Bone marrow smear — 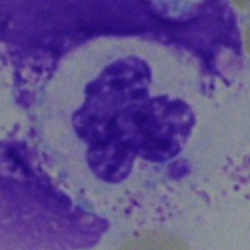

This is a polymorphonuclear neutrophil.